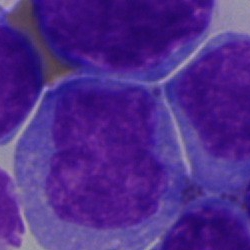Impression → blast.